Romanowsky-type stain. 400×400 px. Peripheral blood smear:
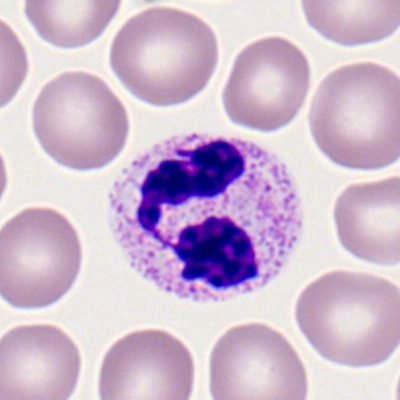 Morphology → segmented neutrophil.